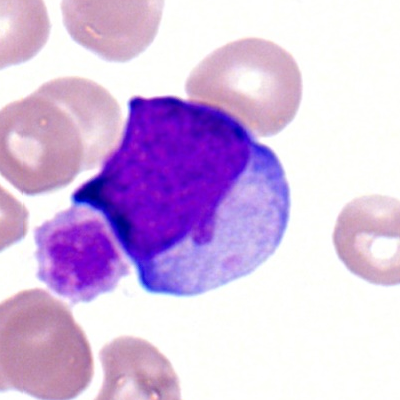 Q: Which cell type is shown here?
A: This is a myeloid blast.